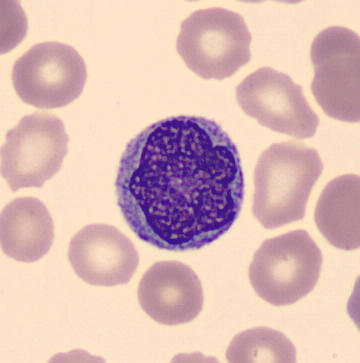
Q: Identify the cell.
A: This is a monocyte.